Bone marrow smear · field centered on one cell · image size 250×250 — 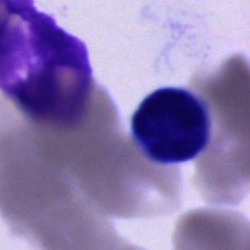

Morphological class = unidentifiable cell.